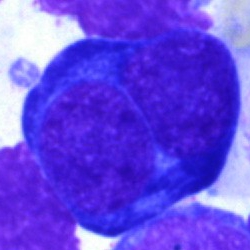 Specimen: bone marrow aspirate smear.
Cell type: normoblast.